Bone marrow aspirate smear — 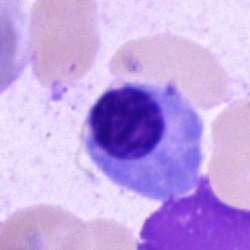 A nucleated red blood cell.